Bone marrow aspirate smear.
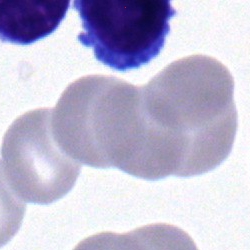

This is a lymphocyte.